Bone marrow aspirate smear; 40× oil immersion.
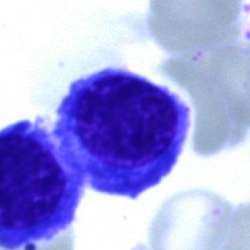

Cell type — nucleated red cell.